Bone marrow smear · brightfield, 40× oil-immersion objective: 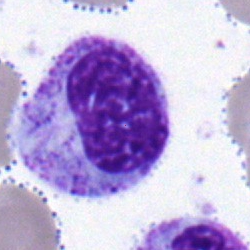 Specimen: bone marrow smear.
Cell type: metamyelocyte.
Lineage: myeloid.